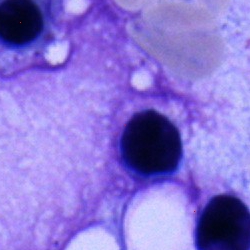
Morphological class — lymphocyte.